Peripheral blood film:
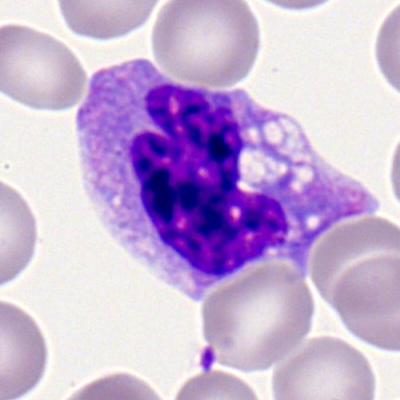 Morphological class — monocyte.